Bone marrow smear.
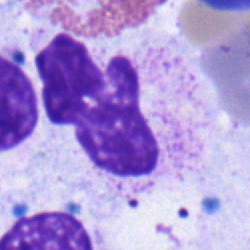 Q: What is shown here?
A: It is a polymorphonuclear neutrophil.